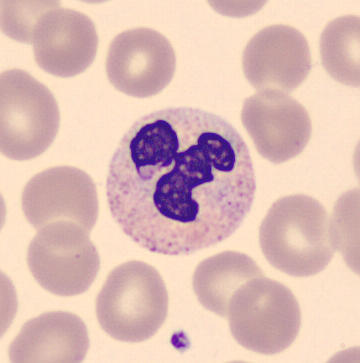
Acquisition: MGG stain; CellaVision DM96; peripheral blood film.

Cell: neutrophil (segmented).